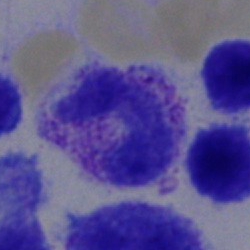 The cell type is band neutrophil.